Bone marrow smear. Image size 250×250. MGG-stained:
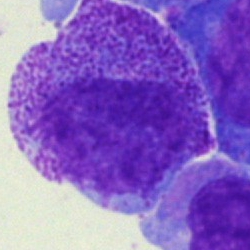Morphological class: promyelocyte.